Bone marrow smear — 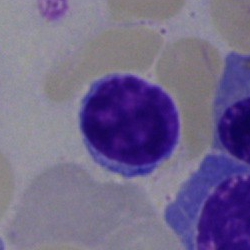
Morphology consistent with a lymphocyte.